Bone marrow aspirate smear · 40× objective, oil immersion: 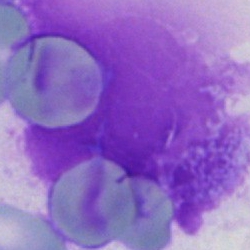
Impression — artifact.